250 by 250 pixels; bone marrow aspirate smear; cropped around one cell — 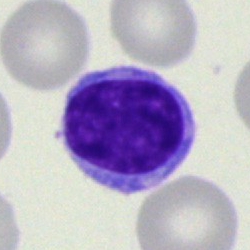 The cell shown is a lymphocyte.